Bone marrow smear.
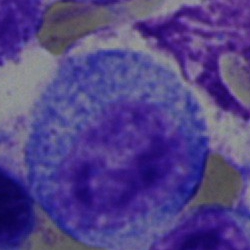

{"cell_type": "promyelocyte"}